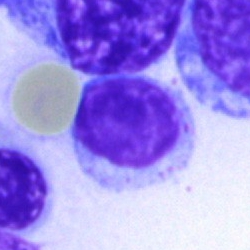

Lymphocyte.